250×250 px · brightfield, 40× oil-immersion objective · bone marrow aspirate smear: 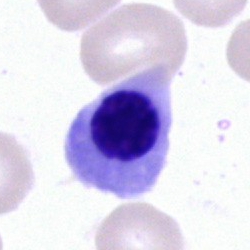 Q: Identify the cell.
A: This is a nucleated red cell.